Cropped around one cell · bone marrow aspirate smear — 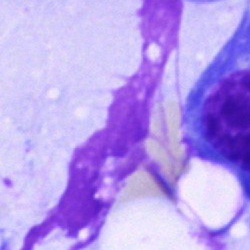Morphology — artefact.